Bone marrow aspirate smear
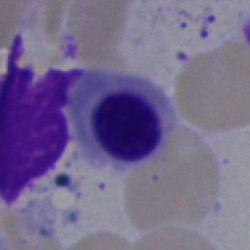
This is a normoblast.